Bone marrow smear
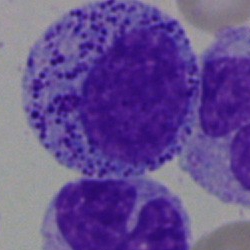 Q: Identify the cell.
A: It is a progranulocyte.